Bone marrow smear — 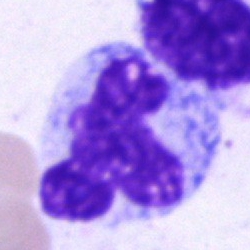Cell at the center identified as a monocyte.